Bone marrow aspirate smear:
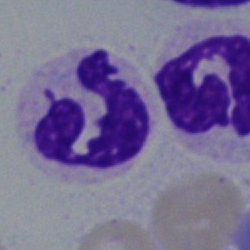{"cell_type": "neutrophil (segmented)", "lineage": "myeloid"}